Bone marrow aspirate smear · MGG-stained: 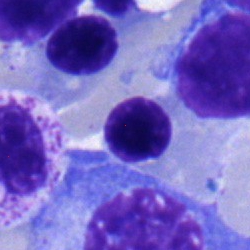 The cell shown is a normoblast.